Bone marrow smear: 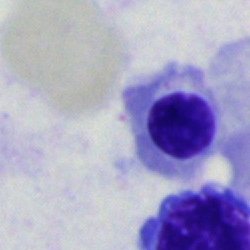
Morphology consistent with a nucleated red blood cell.